Bone marrow smear
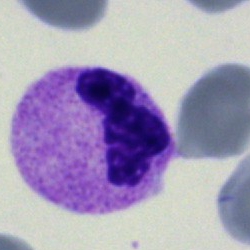 Cell at the center identified as a polymorphonuclear neutrophil.